250×250 px. 40× oil immersion. Bone marrow smear — 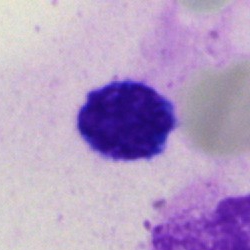
Cell type — lymphocyte.